Peripheral blood film. 100× oil immersion:
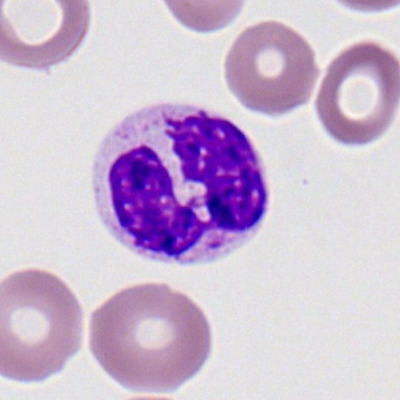

Cell: polymorphonuclear neutrophil.